Bone marrow aspirate smear:
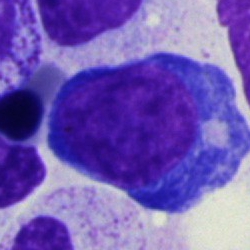

Morphology → normoblast.